Bone marrow aspirate smear — 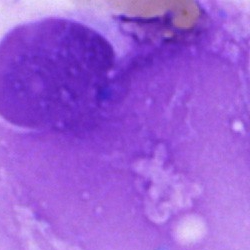
Showing an artefact.